Bone marrow aspirate smear: 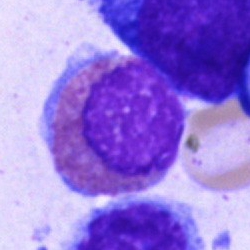 Q: Identify the cell.
A: It is an eosinophilic granulocyte.